Bone marrow smear. 250 by 250 pixels. MGG-stained.
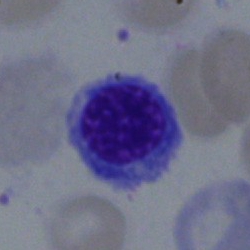

The cell is nucleated red cell.